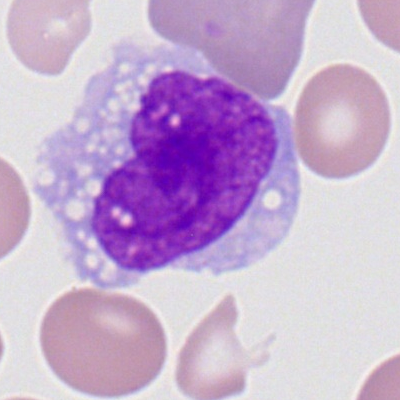The classification is monocyte.